250×250 · bone marrow aspirate smear: 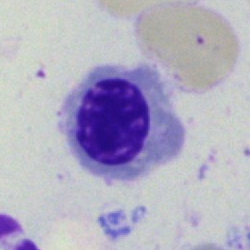
Cell type: nucleated red cell.